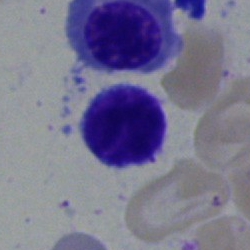

Morphological class = lymphocyte.